Bone marrow smear; 250×250 px; field centered on one cell
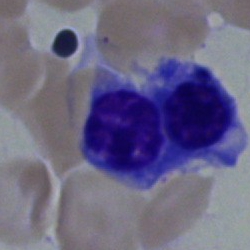 Nucleated red cell.